MGG-stained. Bone marrow smear:
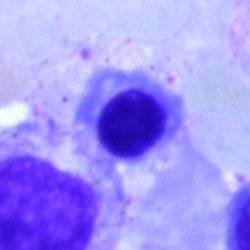
Specimen: bone marrow aspirate smear.
Cell: normoblast.